Bone marrow aspirate smear.
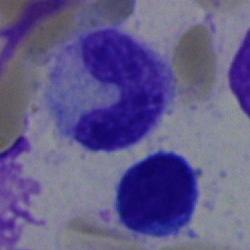

{"cell_type": "neutrophil (band)", "lineage": "myeloid"}